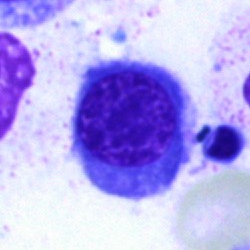
Specimen: bone marrow smear.
Classification: erythroblast.